Field centered on one cell; bone marrow smear: 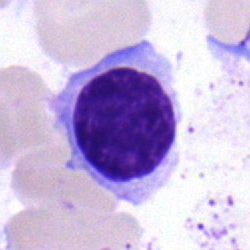

Specimen: bone marrow smear.
Cell: lymphocyte.